Cropped around one cell · Pappenheim-stained · bone marrow smear:
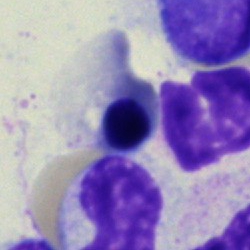A nucleated red blood cell.